Bone marrow aspirate smear
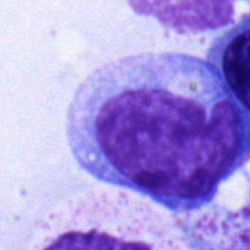

Specimen: bone marrow smear.
Cell: monocyte.
Lineage: myeloid.